Bone marrow aspirate smear; brightfield microscopy, 40× oil immersion:
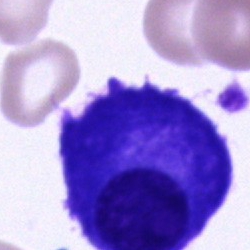The morphological class is plasmacyte.